250×250 px. MGG-stained. Bone marrow aspirate smear.
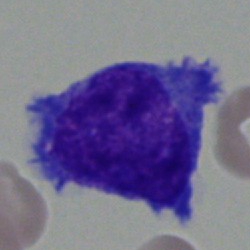Cell at the center identified as a blast.